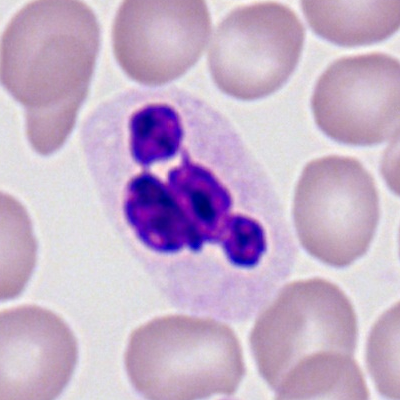Cell type — segmented neutrophil.